Cropped around one cell. Bone marrow smear.
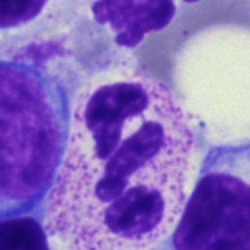 Q: Identify the cell.
A: Segmented neutrophil.